Bone marrow smear — 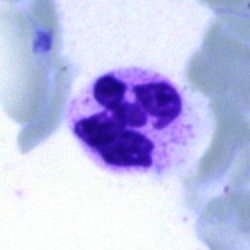
Q: What is the morphological classification of this cell?
A: It is a segmented neutrophil.